Bone marrow aspirate smear: 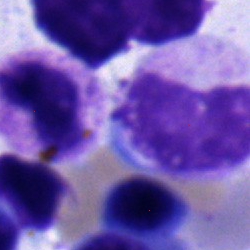{"cell_type": "metamyelocyte", "lineage": "myeloid"}